Bone marrow smear.
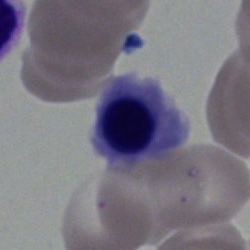

Showing an erythroblast.